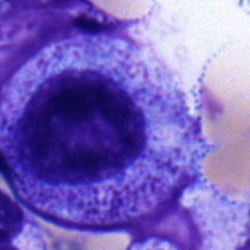 This is a progranulocyte.